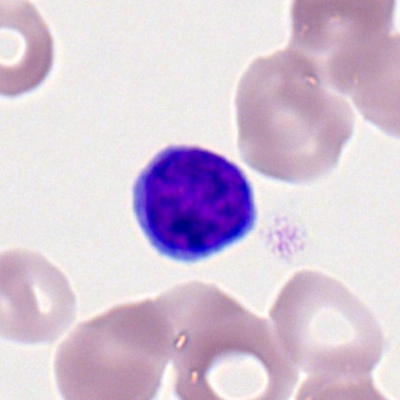

Cell type — lymphocyte.